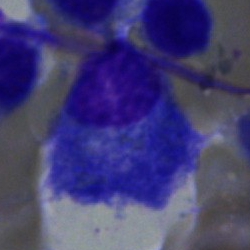 Q: Identify the cell.
A: Plasma cell.